May-Grünwald-Giemsa stain. Bone marrow aspirate smear.
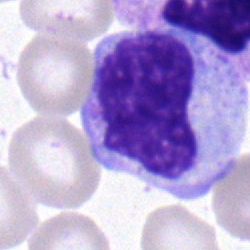Morphology consistent with a metamyelocyte.